Bone marrow smear: 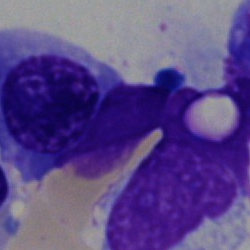
Classification = normoblast.